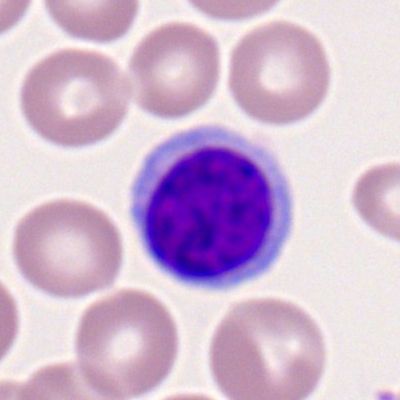Q: Which cell type is shown here?
A: A lymphocyte.